Peripheral blood smear.
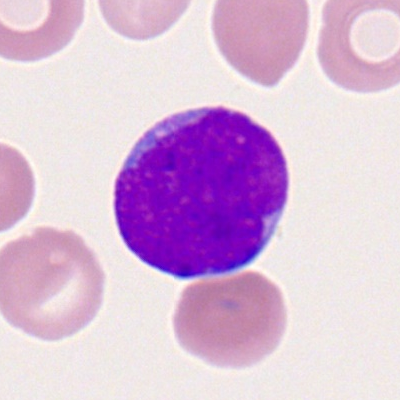

The classification is myeloblast.